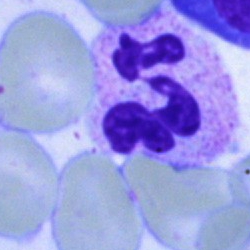

Morphology — polymorphonuclear neutrophil.